Bone marrow smear · image size 250×250 — 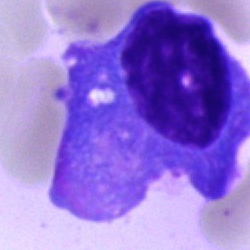

Impression — plasmacyte.